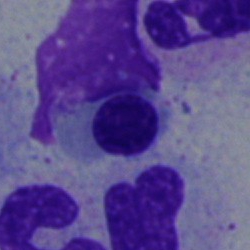

The cell type is nucleated red blood cell.